Peripheral blood film:
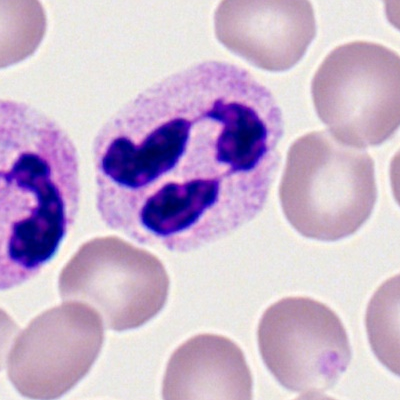

Specimen: peripheral blood film.
Cell type: polymorphonuclear neutrophil.